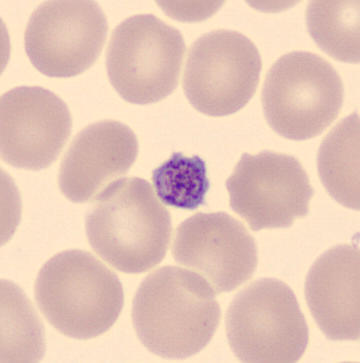

360×363.

Specimen: peripheral blood film.
Morphological class: platelet.